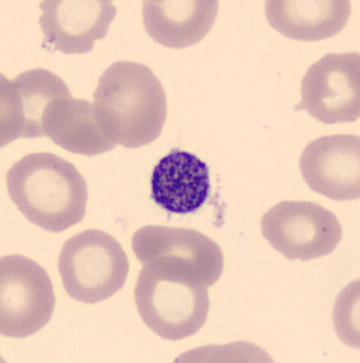
Cell type: thrombocyte.